Bone marrow smear; May-Grünwald-Giemsa/Pappenheim stain; 40× oil immersion: 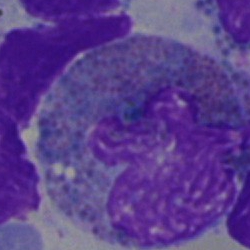Cell at the center identified as an eosinophil.